Peripheral blood film · Romanowsky stain · cropped around one cell.
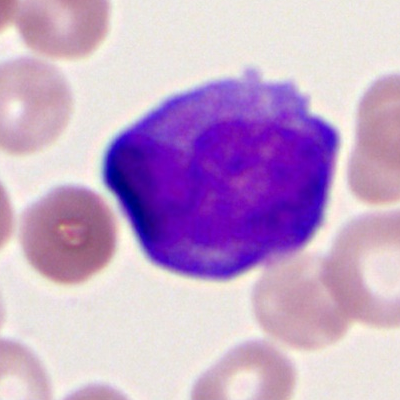 Cell type — bilobed-nucleus promyelocyte.